Peripheral blood smear; 400 by 400 pixels: 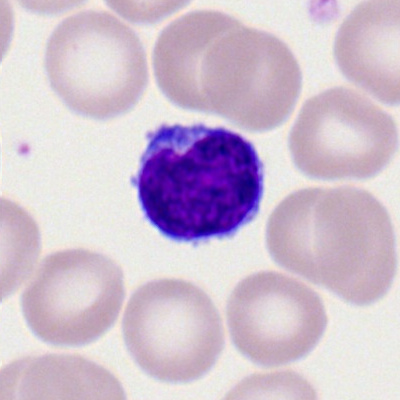

Morphology → lymphocyte.